Cell of interest centered in the field · bone marrow aspirate smear: 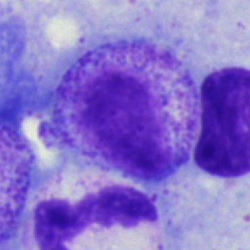Morphology consistent with a myelocyte.